Bone marrow smear; 40× objective, oil immersion; May-Grünwald-Giemsa stain — 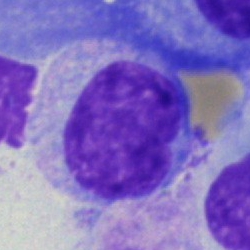The cell type is myelocyte.